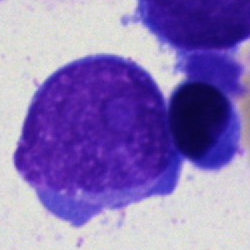Specimen: bone marrow aspirate smear.
Classification: blast cell.